Bone marrow smear
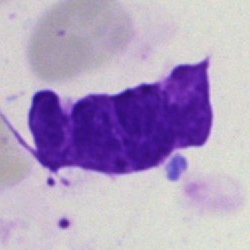

Classification — artefact.